Bone marrow smear; Pappenheim-stained; cropped around one cell
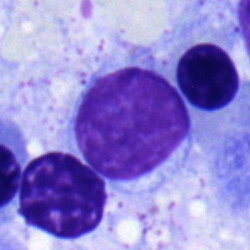

Morphological class — lymphocyte.